Bone marrow aspirate smear.
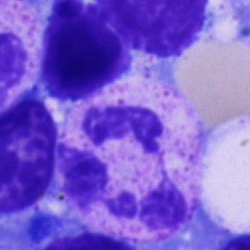Classification = polymorphonuclear neutrophil.